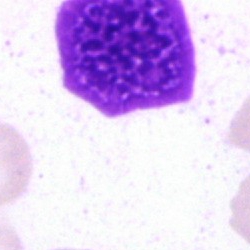Showing an artefact.